Bone marrow aspirate smear; MGG-stained; 40× oil immersion:
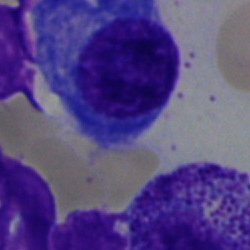The cell type is plasma cell.